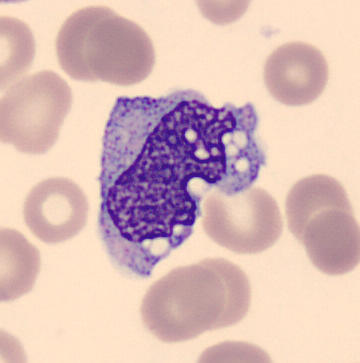
Image: Peripheral blood smear.

Q: What is shown here?
A: Monocyte.